Bone marrow smear — 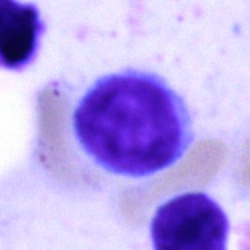 {"cell_type": "lymphocyte", "lineage": "lymphoid"}